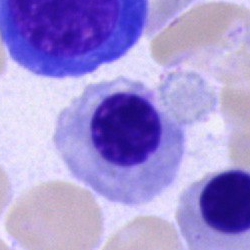

Morphological class = erythroblast.